Bone marrow smear:
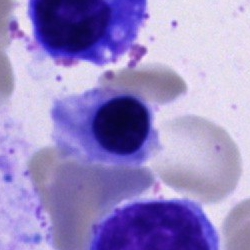
Q: Identify the cell.
A: Erythroblast.